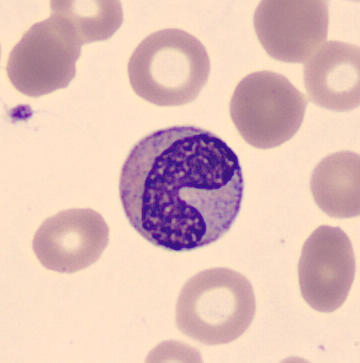Acquisition: Image size 360×363. Peripheral blood smear.

This is a band-form neutrophil.